Single-cell crop · bone marrow smear:
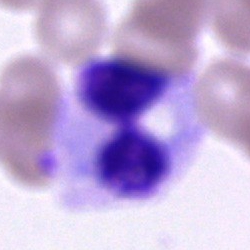
Specimen: bone marrow aspirate smear.
Morphological class: unidentifiable cell.